May-Grünwald-Giemsa stain · single-cell crop · bone marrow smear.
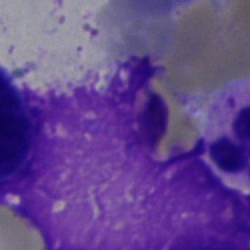

Q: What is shown here?
A: An artifact.